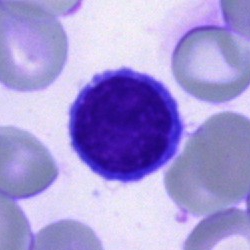{"cell_type": "lymphocyte", "lineage": "lymphoid"}